Peripheral blood smear — 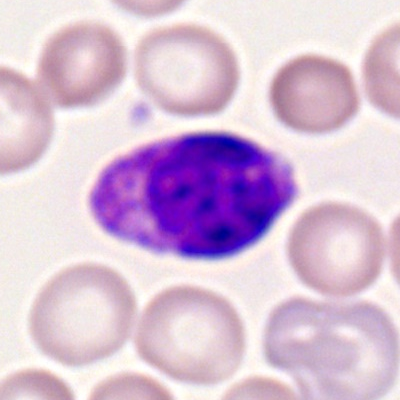

Q: Identify the cell.
A: A basophilic granulocyte.